Brightfield, 100× oil-immersion objective. Peripheral blood smear. Romanowsky-stained
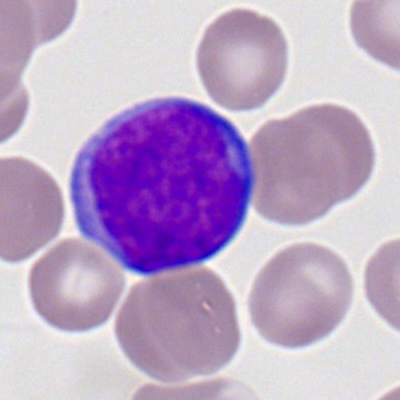 Q: Which cell type is shown here?
A: Myeloblast.